Brightfield, 40× oil-immersion objective; bone marrow aspirate smear
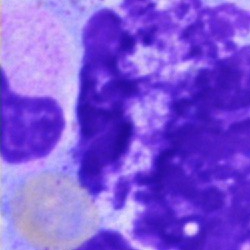
Morphology consistent with an artifact.